Bone marrow aspirate smear. Image size 250×250 — 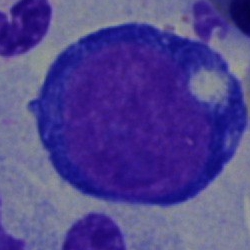
Morphological class: proerythroblast.